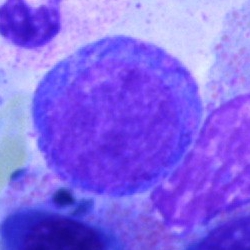Q: Identify the cell.
A: It is a promyelocyte.